Bone marrow aspirate smear: 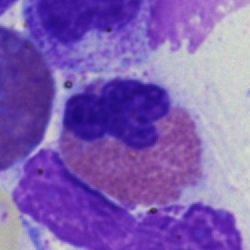

Impression — eosinophil.